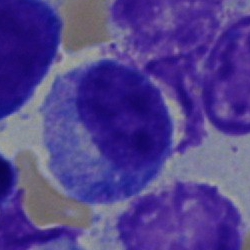
Single-cell crop from a bone marrow smear: myelocyte.